Bone marrow smear · 250×250 · MGG-stained
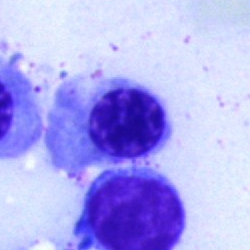

Showing a nucleated red blood cell.